Bone marrow aspirate smear.
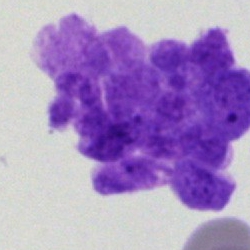

Specimen: bone marrow aspirate smear.
Cell type: artefact.